Image size 250×250. Bone marrow aspirate smear: 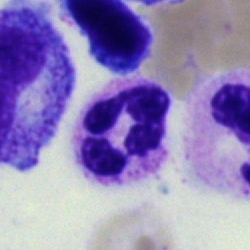
This is a polymorphonuclear neutrophil.